May-Grünwald-Giemsa stain. Bone marrow smear:
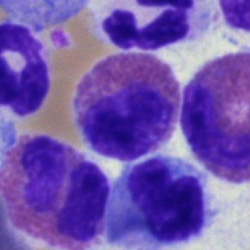 Morphological class — eosinophil.